Pappenheim-stained · bone marrow smear · cell of interest centered in the field: 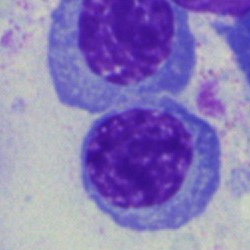
Specimen: bone marrow smear.
Cell: nucleated red blood cell.
Lineage: erythroid.